Bone marrow smear.
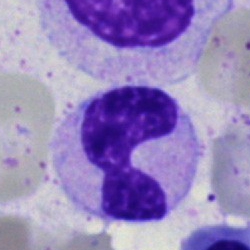
This is a band neutrophil.